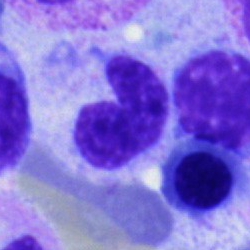

The cell type is band neutrophil.